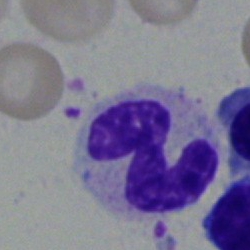
Bone marrow smear showing a neutrophil (segmented).